Peripheral blood smear
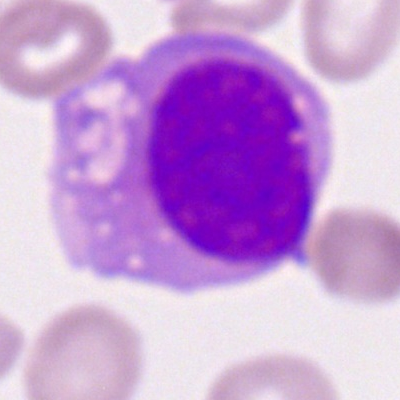 Cell = monocyte.